Bone marrow aspirate smear — 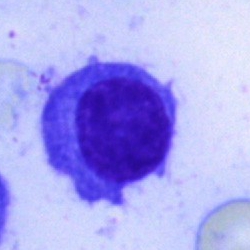Morphological class = plasma cell.